Bone marrow aspirate smear: 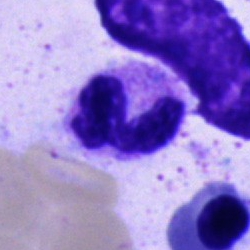 Morphology — polymorphonuclear neutrophil.